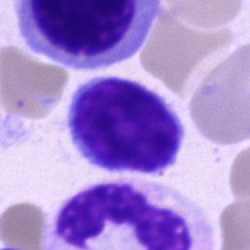A lymphocyte.